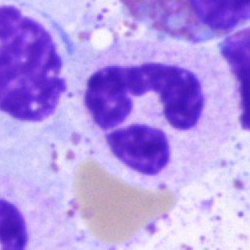
A neutrophil (segmented).